Bone marrow aspirate smear
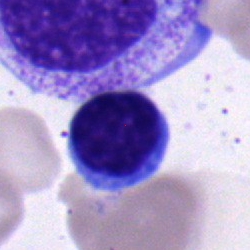
Cell at the center identified as a lymphocyte.